Peripheral blood smear: 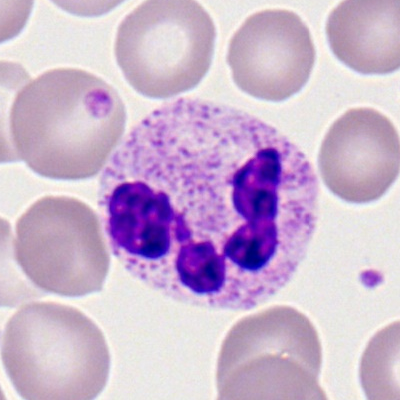

Impression → segmented neutrophil.